40× oil immersion. Bone marrow aspirate smear.
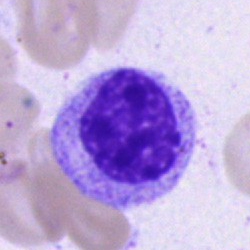 Morphology — myelocyte.